Brightfield microscopy, 40× oil immersion · bone marrow aspirate smear — 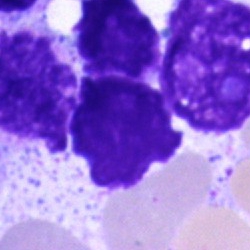 Cell at the center identified as an artefact.